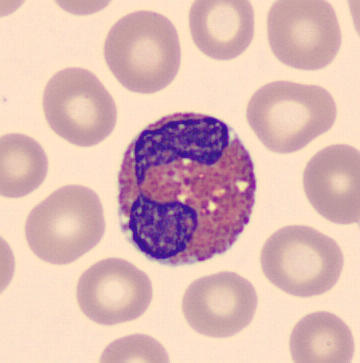Cell = eosinophil.

Peripheral blood film.